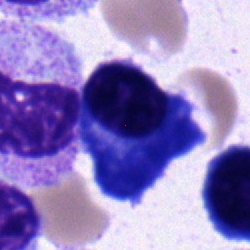 Morphological class = plasma cell.